40× objective, oil immersion. Bone marrow aspirate smear:
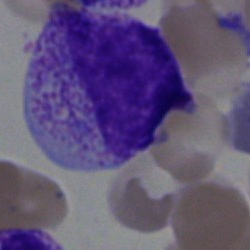
The cell type is myelocyte.